Image size 250×250; bone marrow smear:
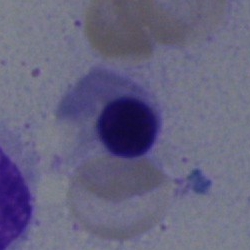
Specimen: bone marrow smear.
Cell: nucleated red cell.